Bone marrow smear · cropped around one cell
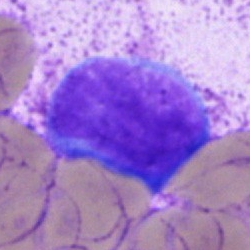{"cell_type": "blast cell"}